Peripheral blood film
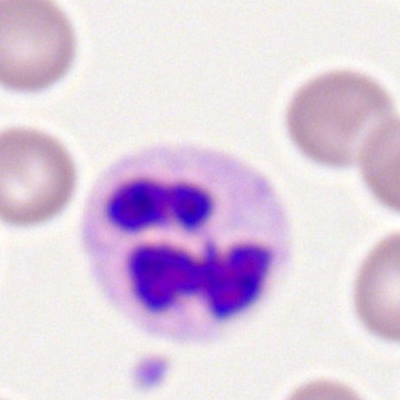

{"cell_type": "segmented neutrophil", "lineage": "myeloid"}